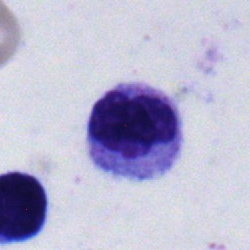 Specimen: bone marrow smear.
Classification: monocyte.